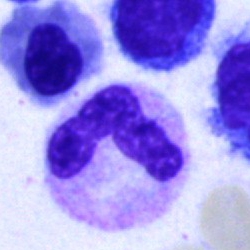
Q: Identify the cell.
A: A segmented neutrophil.